Bone marrow smear · 250×250 px: 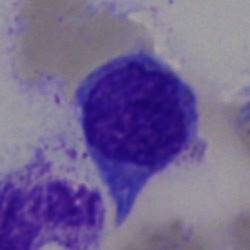

Classification: blast.